Bone marrow smear: 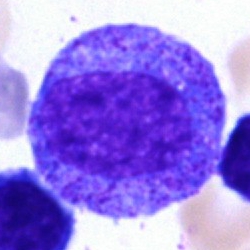

Morphological class = promyelocyte.